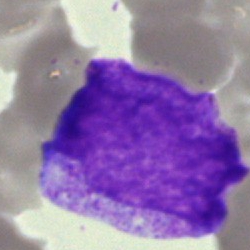 Q: What cell is this?
A: This is a blast.